Bone marrow smear — 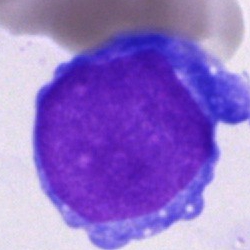The morphological class is blast.